Field centered on one cell. Brightfield microscopy, 40× oil immersion. Bone marrow smear.
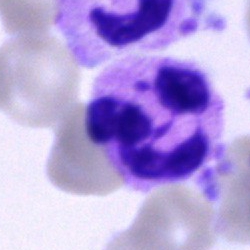 Cell — polymorphonuclear neutrophil.